Bone marrow smear:
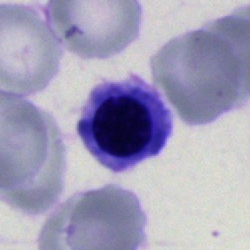

A nucleated red blood cell.